MGG-stained; bone marrow smear
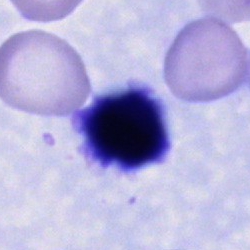Cell type — unidentifiable cell.